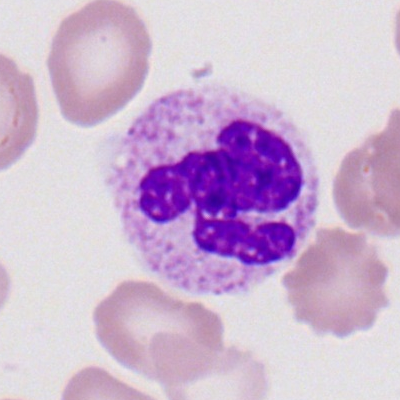 Impression → polymorphonuclear neutrophil.